Bone marrow smear — 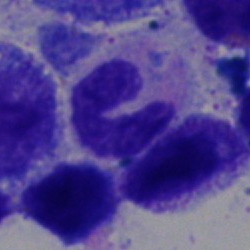

Q: What type of cell is this?
A: This is a neutrophil (segmented).